Bone marrow aspirate smear: 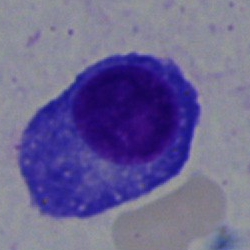

This is a plasma cell.